Peripheral blood film: 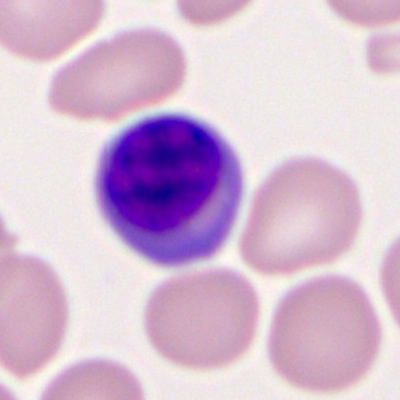

Classification — erythroblast.